Bone marrow aspirate smear.
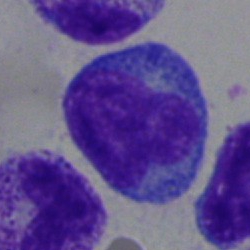Q: What is the morphological classification of this cell?
A: It is a monocyte.